250×250 · bone marrow smear — 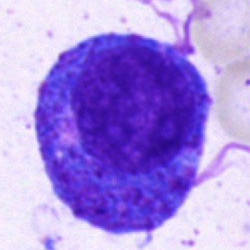
Cell = promyelocyte.